Bone marrow smear — 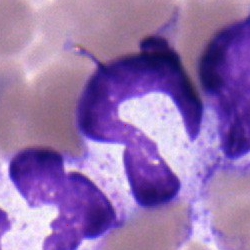Morphological class — polymorphonuclear neutrophil.